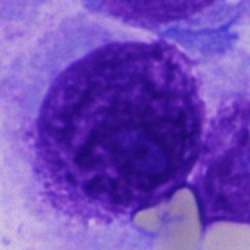
Cell type: other cell.